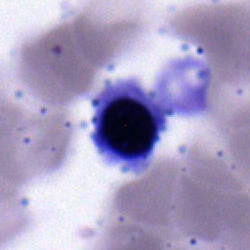 Q: What is shown here?
A: A normoblast.